40× objective, oil immersion; May-Grünwald-Giemsa stain; bone marrow smear:
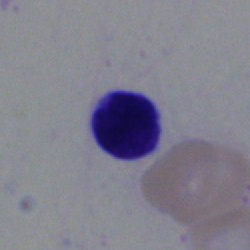
Impression → lymphocyte.